Image size 250×250. May-Grünwald-Giemsa/Pappenheim stain. Bone marrow aspirate smear: 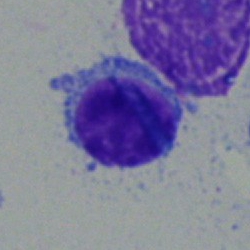 Cell: lymphocyte.